250×250 px · bone marrow aspirate smear:
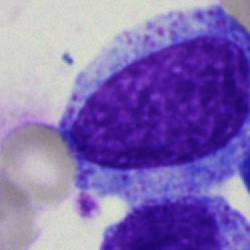

A progranulocyte.